Peripheral blood film.
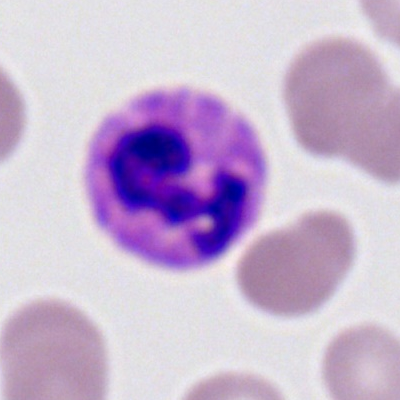Cell = polymorphonuclear neutrophil.